Bone marrow aspirate smear: 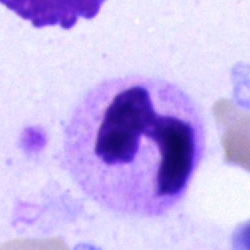Specimen: bone marrow smear.
Cell type: polymorphonuclear neutrophil.